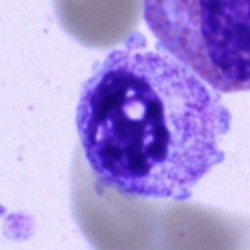
Single-cell crop from a bone marrow smear: neutrophil (segmented).